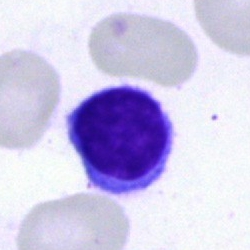

Morphology — lymphocyte.